Peripheral blood film:
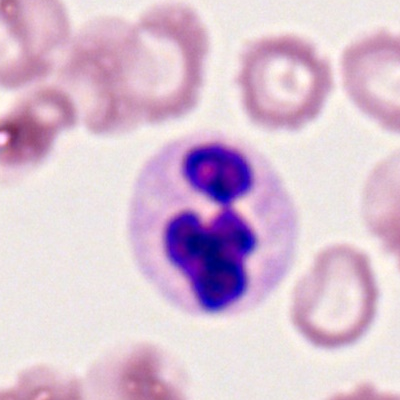
{"cell_type": "neutrophil (segmented)", "lineage": "myeloid"}